40× objective, oil immersion · cropped around one cell · bone marrow aspirate smear:
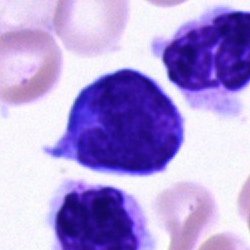

Q: Which cell type is shown here?
A: A lymphocyte.